Field centered on one cell · peripheral blood smear:
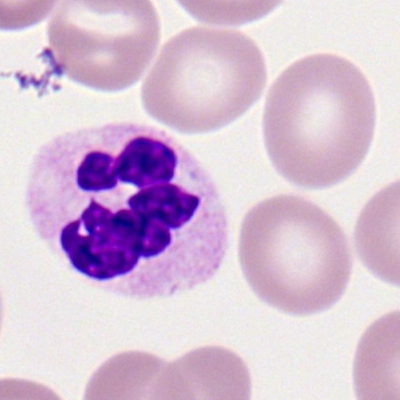 Morphological class = segmented neutrophil.